Bone marrow smear.
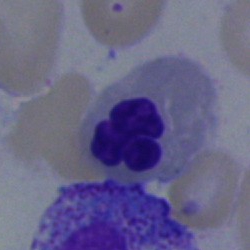Cell: nucleated red cell.